Bone marrow smear:
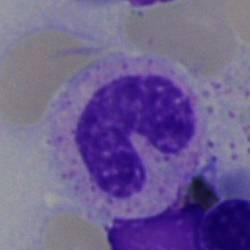

Q: What is the morphological classification of this cell?
A: A band-form neutrophil.